Bone marrow aspirate smear; 250×250 px.
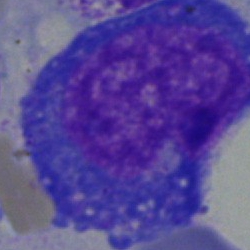

A progranulocyte.